Bone marrow aspirate smear:
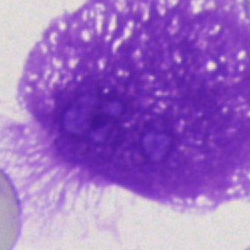
Specimen: bone marrow smear.
Cell type: artefact.